MGG-stained. Bone marrow smear. Cropped around one cell: 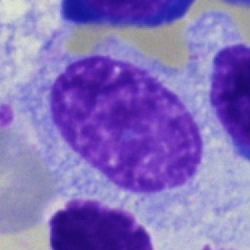
Classification — unidentifiable cell.